Bone marrow aspirate smear. Brightfield, 40× oil-immersion objective.
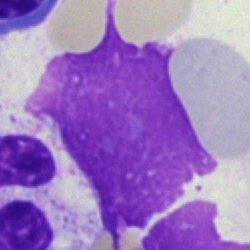 Artefact.